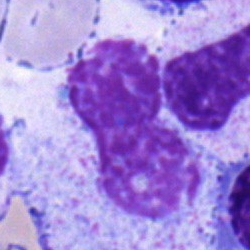Impression — metamyelocyte.